Bone marrow aspirate smear: 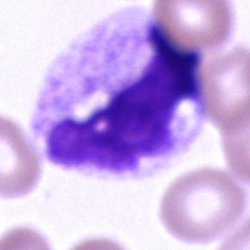
Unidentifiable cell.